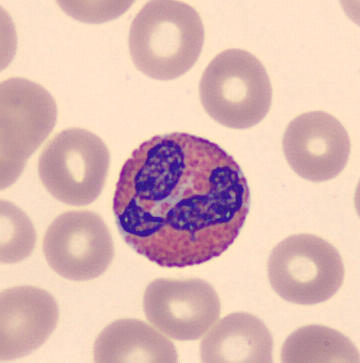

Acquisition: May-Grünwald-Giemsa-stained · peripheral blood smear. Q: What type of cell is this?
A: An eosinophilic granulocyte.